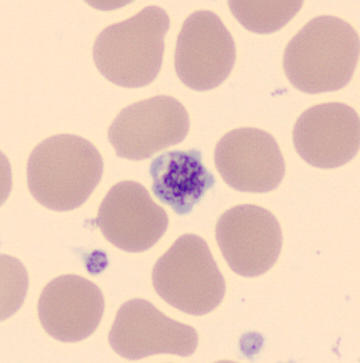Acquisition: Peripheral blood smear.
{"cell_type": "platelet (thrombocyte)"}